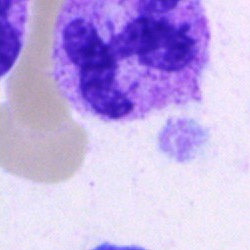
Cell type = segmented neutrophil.